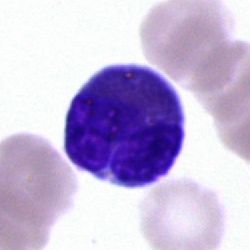Bone marrow aspirate smear, cell at the center — lymphocyte.